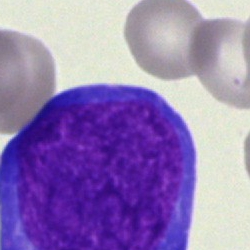 Q: Which cell type is shown here?
A: A pronormoblast.